Bone marrow aspirate smear: 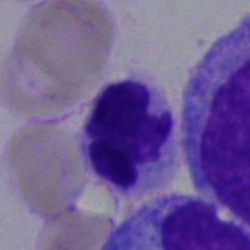
Specimen: bone marrow smear.
Cell: artifact.